Pappenheim-stained · bone marrow smear
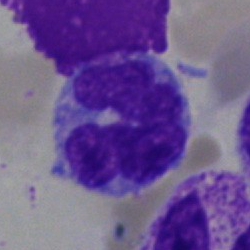
Q: What cell is this?
A: A monocyte.